Bone marrow aspirate smear: 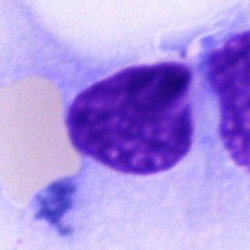

Q: What is shown here?
A: Artifact.